Bone marrow smear · 250×250 · brightfield, 40× oil-immersion objective — 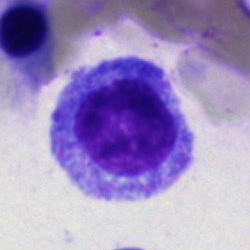Morphological class: progranulocyte.